Bone marrow aspirate smear. MGG-stained:
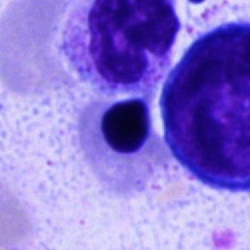 Q: What is the morphological classification of this cell?
A: It is a normoblast.